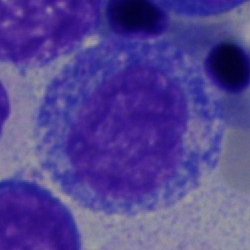
Q: What is the morphological classification of this cell?
A: It is a progranulocyte.